Bone marrow aspirate smear; field centered on one cell; Pappenheim-stained:
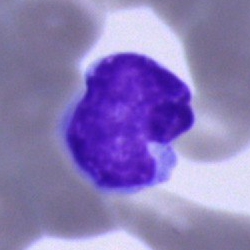
Classification — lymphocyte.